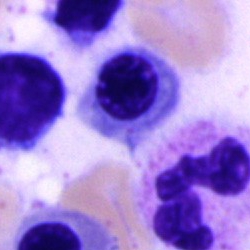

Morphology → nucleated red cell.